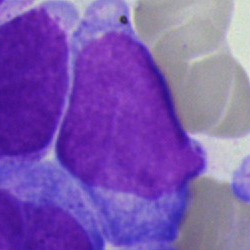

Q: What is shown here?
A: A blast.